May-Grünwald-Giemsa stain. Bone marrow smear. 40× objective, oil immersion
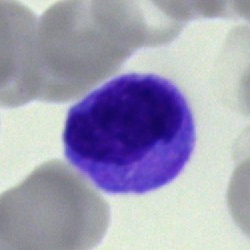
Cell: monocyte.